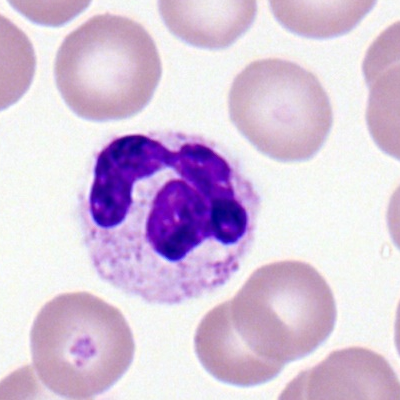Morphology — polymorphonuclear neutrophil.